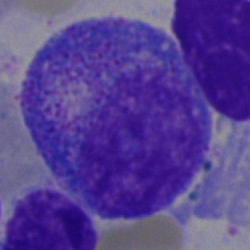
Q: What type of cell is this?
A: A promyelocyte.